Peripheral blood smear — 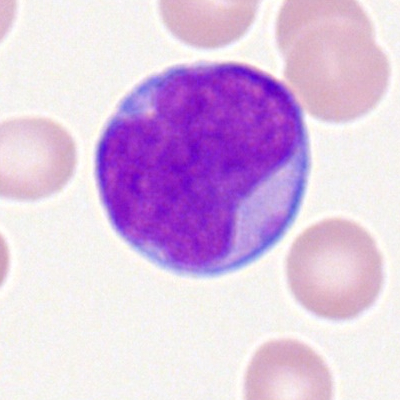Q: What is the morphological classification of this cell?
A: This is a myeloid blast.